Bone marrow aspirate smear; May-Grünwald-Giemsa/Pappenheim stain
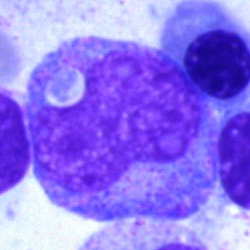
A metamyelocyte.